Peripheral blood smear.
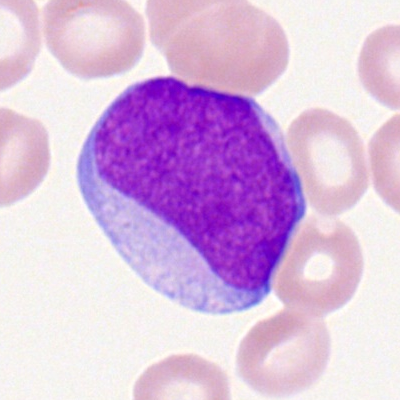

The morphological class is myeloblast.